Peripheral blood film:
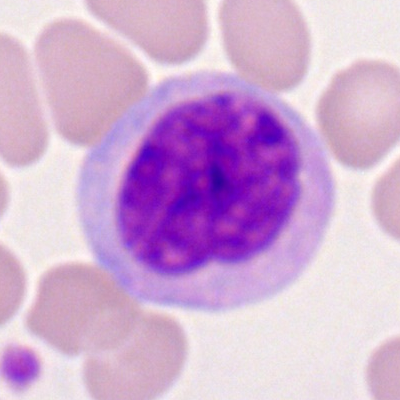 Cell = monocyte.